Bone marrow aspirate smear; cropped around one cell
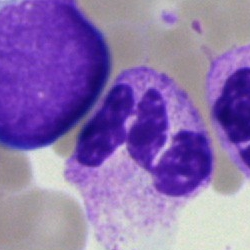Morphology → polymorphonuclear neutrophil.